Bone marrow smear:
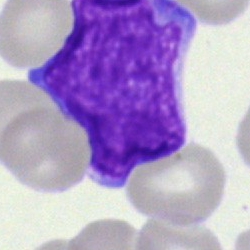
Q: Identify the cell.
A: This is a blast cell.